Image size 250×250 · bone marrow smear · MGG-stained — 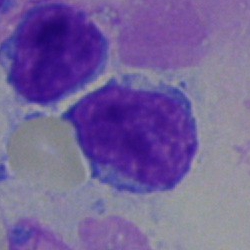 Q: What is shown here?
A: It is a lymphocyte.